250 by 250 pixels; bone marrow aspirate smear — 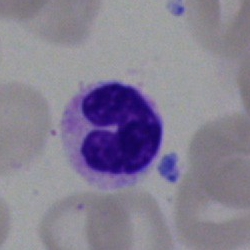 Specimen: bone marrow aspirate smear.
Morphological class: segmented neutrophil.
Lineage: myeloid.